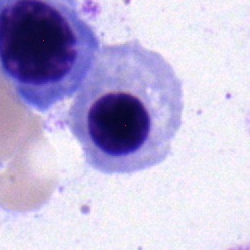 Q: Which cell type is shown here?
A: A normoblast.